Bone marrow aspirate smear
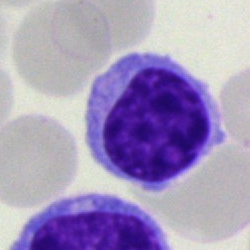 Q: Which cell type is shown here?
A: It is a lymphocyte.